Bone marrow aspirate smear.
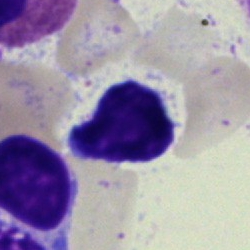

The cell is lymphocyte.